Bone marrow smear. Pappenheim-stained.
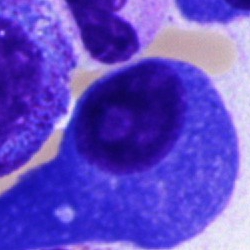

Plasma cell.